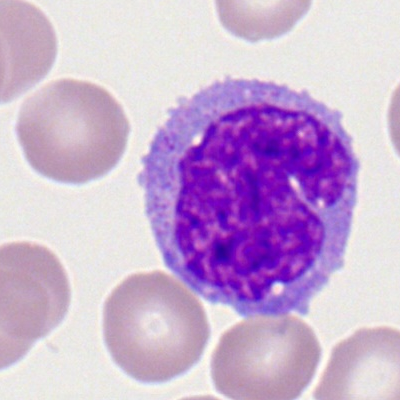
Cell: monocyte.